Bone marrow smear — 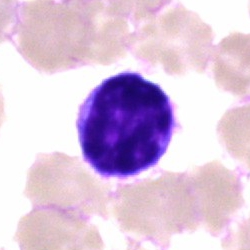
Morphology consistent with a lymphocyte.